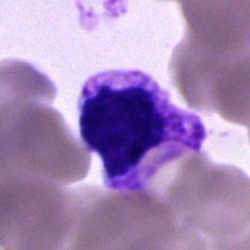 Neutrophil (segmented).